Bone marrow aspirate smear
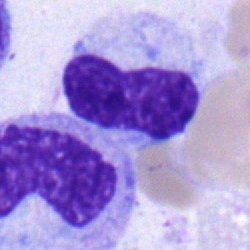Q: What type of cell is this?
A: It is a metamyelocyte.